May-Grünwald-Giemsa stain; cell of interest centered in the field; bone marrow aspirate smear:
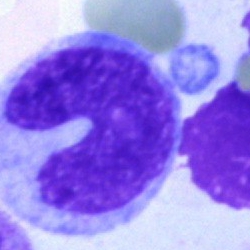 Morphology consistent with a band-form neutrophil.